Bone marrow smear
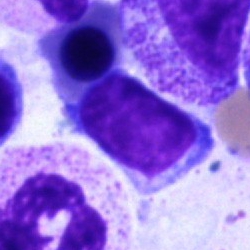Cell type — lymphocyte.